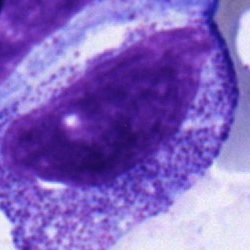
Single-cell crop from a bone marrow smear: myelocyte.